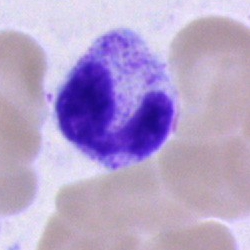
Bone marrow smear showing a neutrophil (segmented).